Peripheral blood smear — 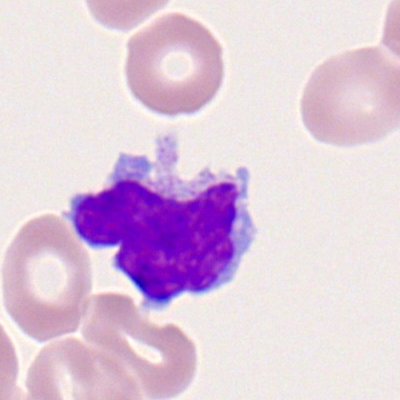
Cell at the center identified as a lymphocyte.